Bone marrow aspirate smear:
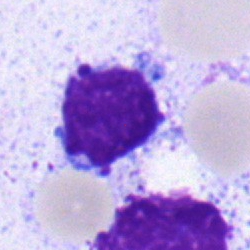
This is a lymphocyte.